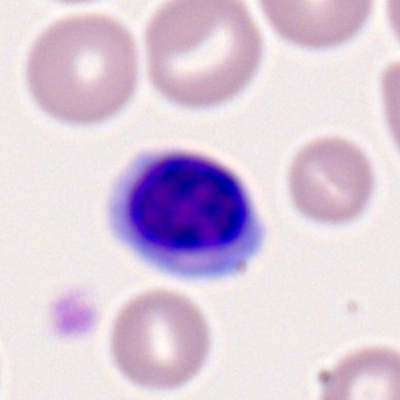

Peripheral blood film, cell at the center — lymphocyte.